Bone marrow smear · image size 250×250 · brightfield, 40× oil-immersion objective.
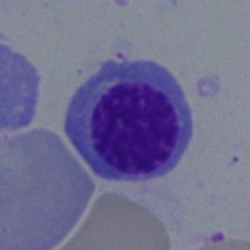 Classification: normoblast.